Bone marrow smear: 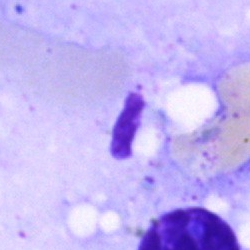

The cell shown is an artefact.